Peripheral blood film — 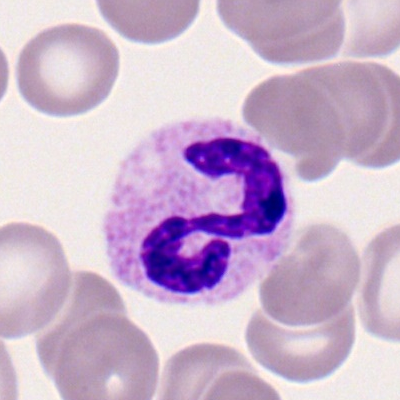

Impression → polymorphonuclear neutrophil.